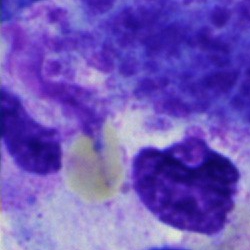

Artefact.